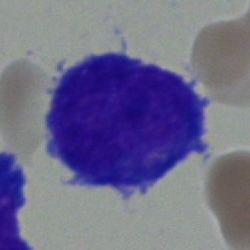

Cell at the center identified as a blast.